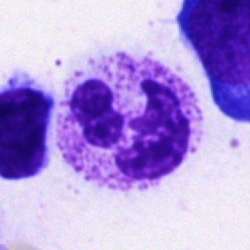

Q: Identify the cell.
A: This is a neutrophil (segmented).